Bone marrow smear.
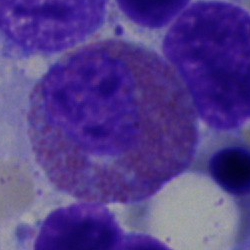 Morphology consistent with an eosinophilic granulocyte.